Bone marrow aspirate smear
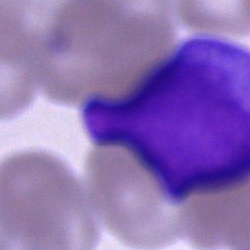
Specimen: bone marrow smear.
Morphological class: blast.